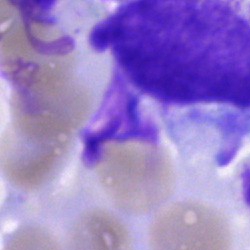
Cell type — artefact.